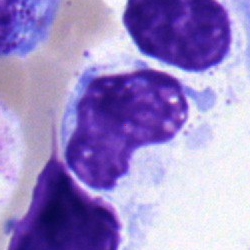Impression → metamyelocyte.